Bone marrow smear · image size 250×250: 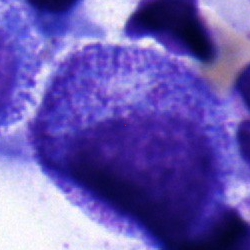Cell type = promyelocyte.